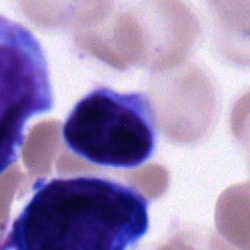
The cell shown is a lymphocyte.